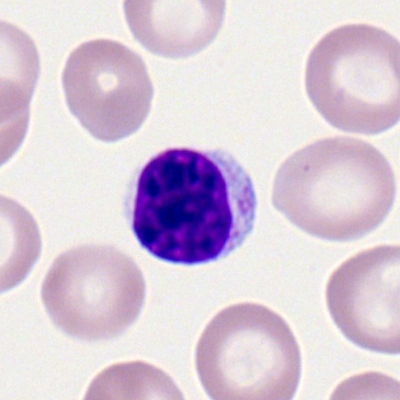

Q: Which cell type is shown here?
A: Typical lymphocyte.